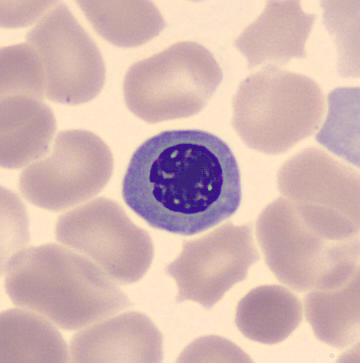 The cell type is erythroblast.
Image: Peripheral blood film.